Bone marrow aspirate smear
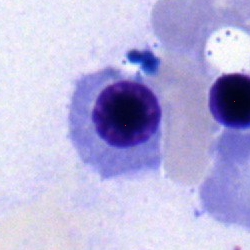
Morphology → nucleated red blood cell.